Single-cell crop · bone marrow smear
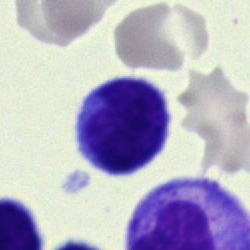The cell shown is a lymphocyte.